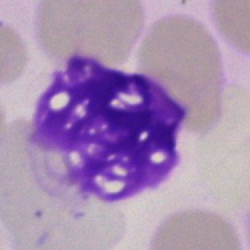
Bone marrow aspirate smear, cell at the center — artifact.